250×250 px · bone marrow aspirate smear
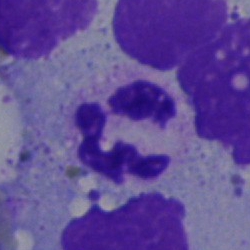 Q: What is shown here?
A: This is a neutrophil (segmented).